Peripheral blood film: 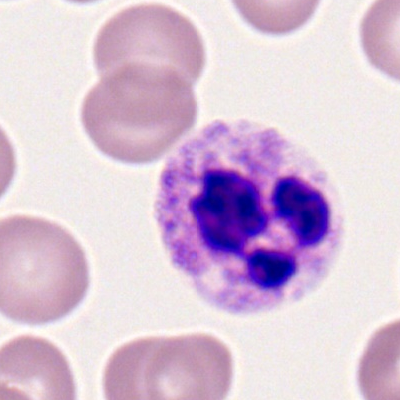

Morphology consistent with a polymorphonuclear neutrophil.